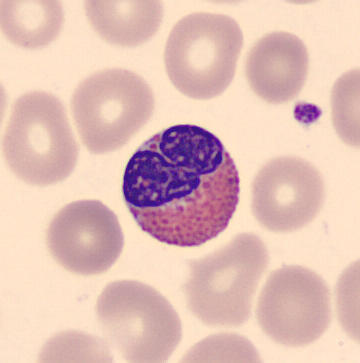 Acquisition: Peripheral blood smear. Eosinophil.